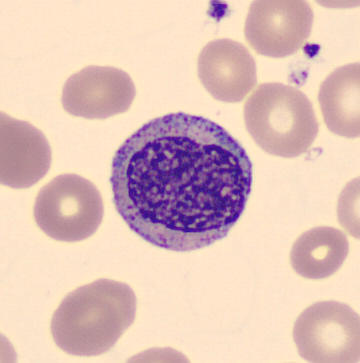
Cell type — myelocyte.